Bone marrow aspirate smear: 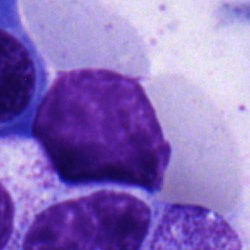 Q: What is the morphological classification of this cell?
A: This is a lymphocyte.